250×250 px; bone marrow aspirate smear; brightfield, 40× oil-immersion objective.
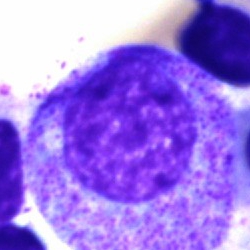

Cell: promyelocyte.